Bone marrow smear.
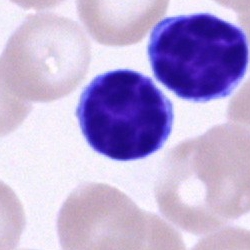
Morphological class: lymphocyte.